Bone marrow aspirate smear
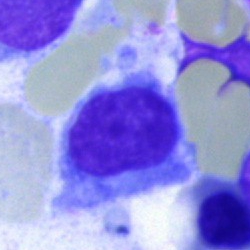

The cell shown is a lymphocyte.